Bone marrow aspirate smear
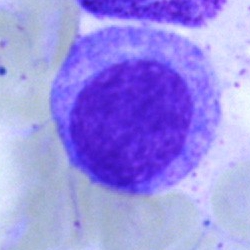Morphological class = myelocyte.